Bone marrow aspirate smear:
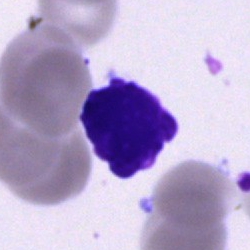
Classification — artefact.